Bone marrow aspirate smear: 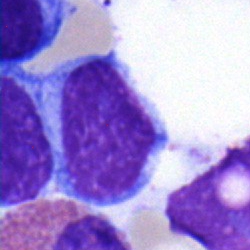 A lymphocyte.